Bone marrow smear; 250×250 px:
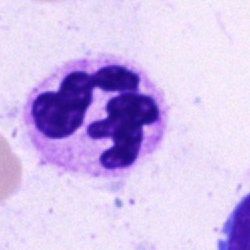

Q: What is the morphological classification of this cell?
A: It is a segmented neutrophil.